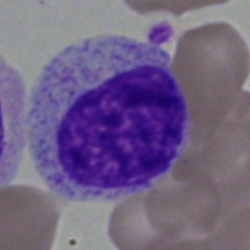

Q: What is the morphological classification of this cell?
A: It is a myelocyte.